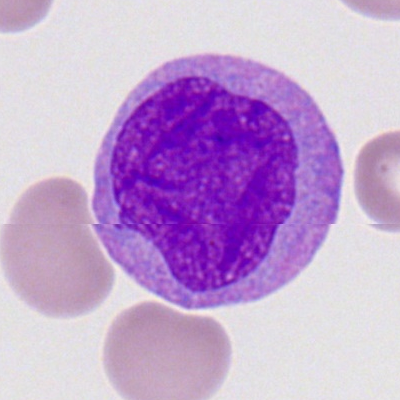Cell type — myeloblast.